Brightfield microscopy, 40× oil immersion · bone marrow smear · May-Grünwald-Giemsa/Pappenheim stain:
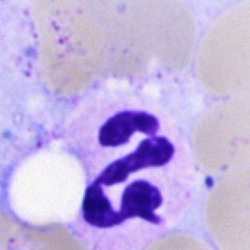

Cell at the center identified as a polymorphonuclear neutrophil.